Brightfield microscopy, 40× oil immersion; bone marrow aspirate smear
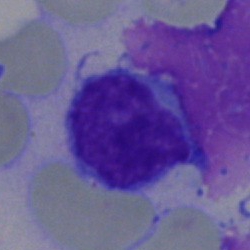

Cell at the center identified as a lymphocyte.